Brightfield, 40× oil-immersion objective · bone marrow smear
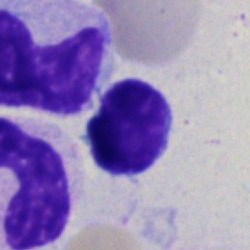
Classification: lymphocyte.